Bone marrow aspirate smear
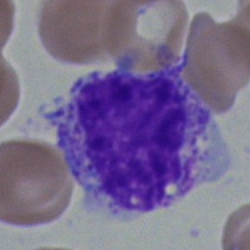

{"cell_type": "myelocyte", "lineage": "myeloid"}